Bone marrow aspirate smear:
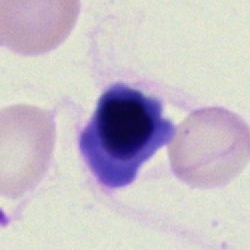

Morphology → nucleated red blood cell.